Peripheral blood film.
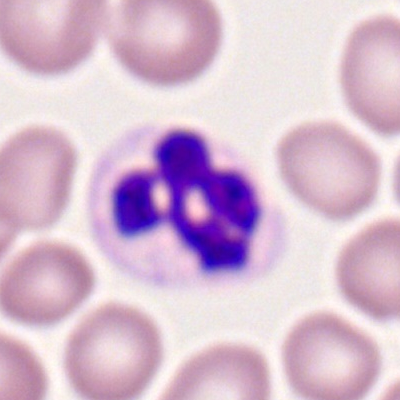Specimen: peripheral blood film.
Cell type: neutrophil (segmented).
Lineage: myeloid.